Single-cell crop; bone marrow aspirate smear:
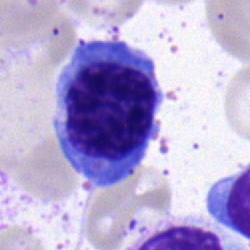
Showing a normoblast.